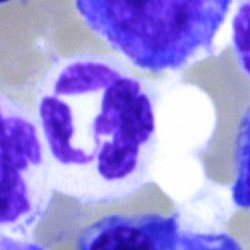 The morphological class is polymorphonuclear neutrophil.